Bone marrow smear; cell of interest centered in the field: 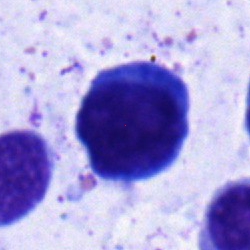
{"cell_type": "lymphocyte"}